Bone marrow smear: 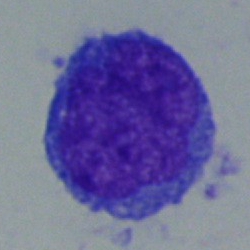Morphological class: blast.